Bone marrow aspirate smear: 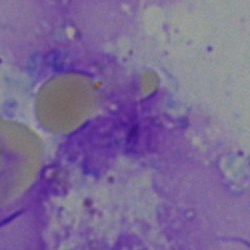

Artefact.